Bone marrow smear: 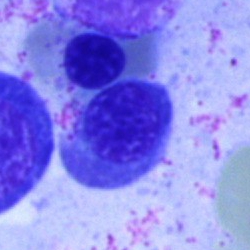
Morphological class = nucleated red cell.